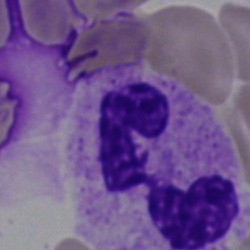
Bone marrow aspirate smear, cell at the center — segmented neutrophil.